Bone marrow smear: 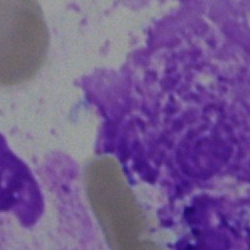
Cell at the center identified as an artefact.